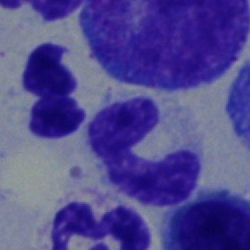Morphological class — neutrophil (band).